Bone marrow aspirate smear; image size 250×250.
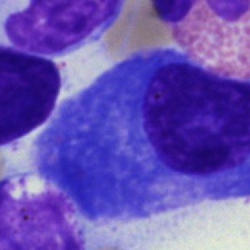Cell at the center identified as a plasmacyte.